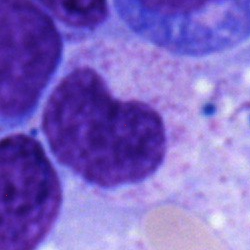 A metamyelocyte.